250×250. Bone marrow smear:
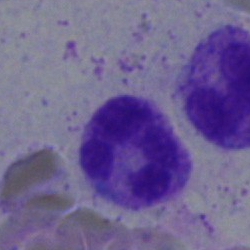
Cell: segmented neutrophil.